Brightfield, 40× oil-immersion objective; bone marrow smear — 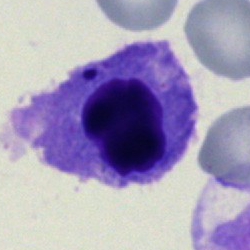 {"cell_type": "nucleated red cell", "lineage": "erythroid"}